Image size 400×400; Romanowsky stain; peripheral blood film.
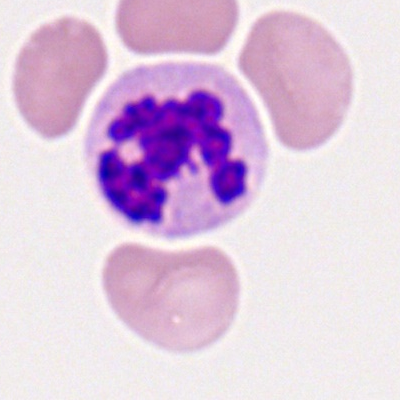

Impression → segmented neutrophil.